Bone marrow smear:
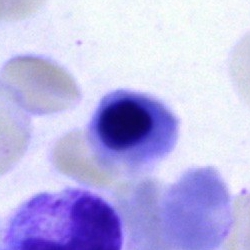

Impression — erythroblast.